Bone marrow aspirate smear
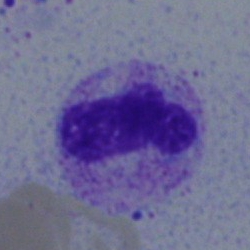 Q: What type of cell is this?
A: It is a neutrophil (band).